Bone marrow aspirate smear
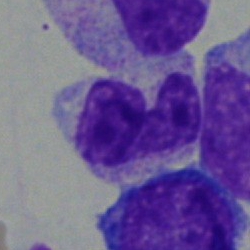Band-form neutrophil.